Bone marrow aspirate smear.
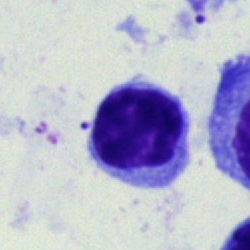
{"cell_type": "lymphocyte", "lineage": "lymphoid"}